Bone marrow smear: 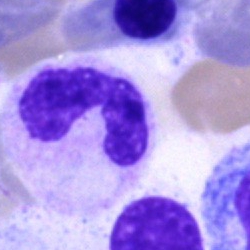 Morphological class = stab cell.